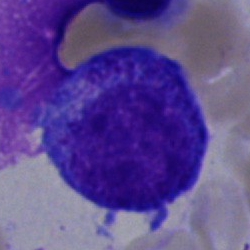

A promyelocyte on a bone marrow smear.